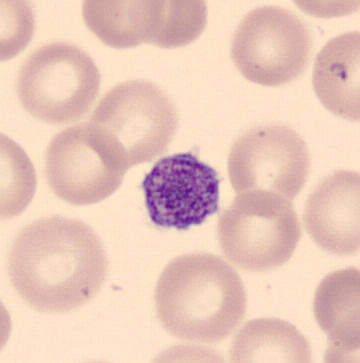 Peripheral blood smear. Classification = platelet (thrombocyte).